Bone marrow smear:
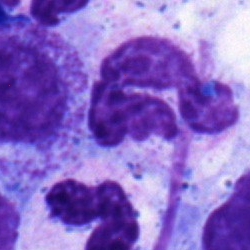 Q: Identify the cell.
A: It is a polymorphonuclear neutrophil.